Brightfield microscopy, 40× oil immersion; bone marrow aspirate smear; 250 by 250 pixels.
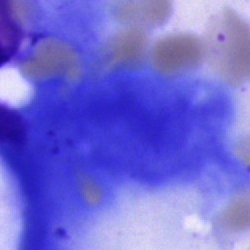

This is an artifact.